Peripheral blood film.
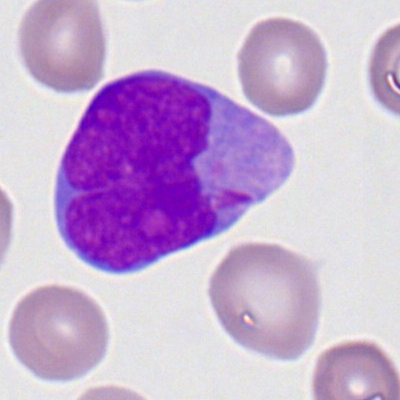 Cell — myeloblast.